40× objective, oil immersion · bone marrow aspirate smear — 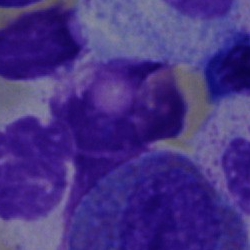The classification is artifact.